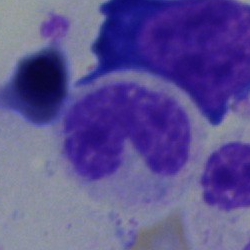Specimen: bone marrow smear.
Cell: band neutrophil.
Lineage: myeloid.